Bone marrow smear · single-cell crop · image size 250×250
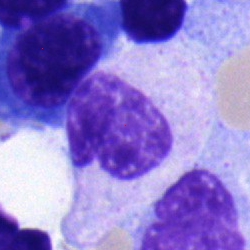

Q: What is the morphological classification of this cell?
A: It is a neutrophil (band).